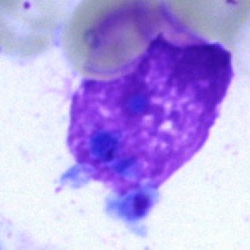 Morphology consistent with an artifact.